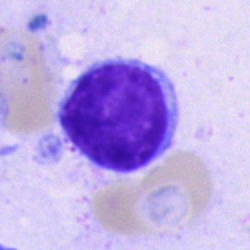Specimen: bone marrow smear.
Morphological class: lymphocyte.
Lineage: lymphoid.